Bone marrow smear: 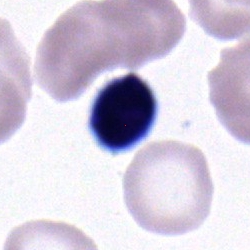 Q: What is the morphological classification of this cell?
A: It is a lymphocyte.